Bone marrow smear: 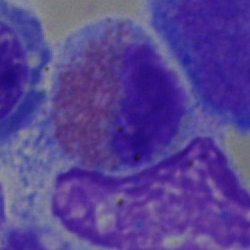 Q: What cell is this?
A: An eosinophil.